Bone marrow smear · field centered on one cell — 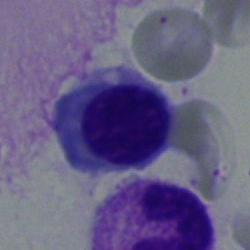 Cell type = nucleated red cell.